Bone marrow aspirate smear; May-Grünwald-Giemsa/Pappenheim stain — 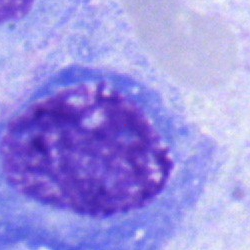
Morphology consistent with a plasma cell.